Bone marrow aspirate smear · field centered on one cell — 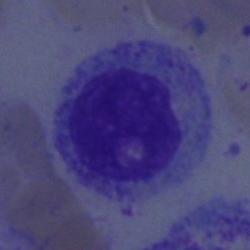{"cell_type": "myelocyte", "lineage": "myeloid"}